Bone marrow aspirate smear
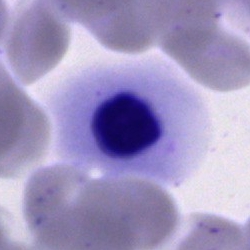
Specimen: bone marrow smear.
Cell type: nucleated red blood cell.